Pappenheim-stained. Bone marrow smear. 250×250.
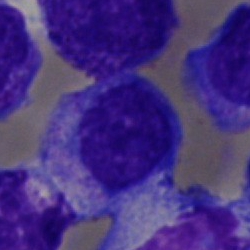
The morphological class is blast.